Bone marrow smear · Pappenheim-stained
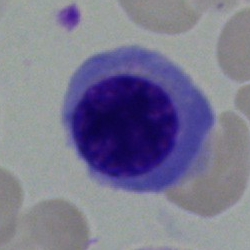

Morphology consistent with an erythroblast.